Bone marrow smear: 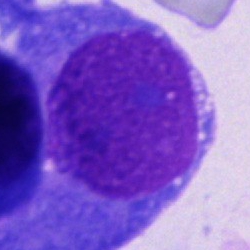 Impression → other cell.